May Grünwald-Giemsa stain · peripheral blood smear · field centered on one cell
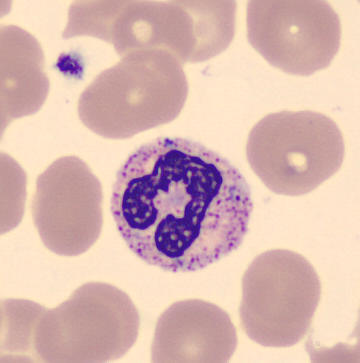
Morphological class: neutrophil (segmented).